Bone marrow aspirate smear; 250 by 250 pixels; 40× oil immersion:
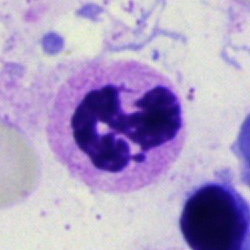

Q: Which cell type is shown here?
A: Polymorphonuclear neutrophil.